Peripheral blood film: 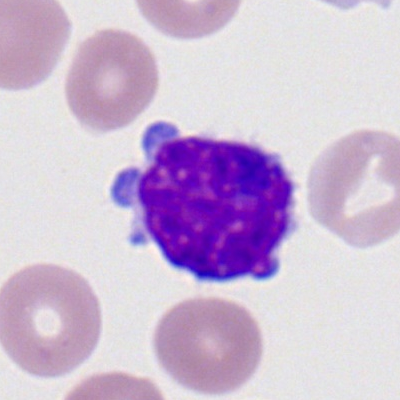 Q: What type of cell is this?
A: Lymphocyte.